Bone marrow smear · 40× oil immersion
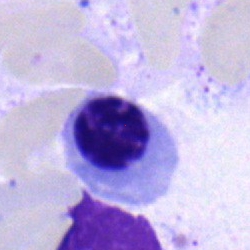 Classification: erythroblast.